Cell of interest centered in the field; bone marrow aspirate smear; 250×250 px.
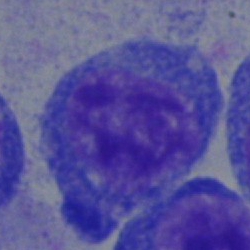The cell shown is a blast.